Bone marrow smear
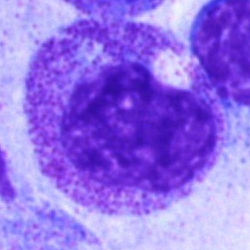{"cell_type": "myelocyte", "lineage": "myeloid"}